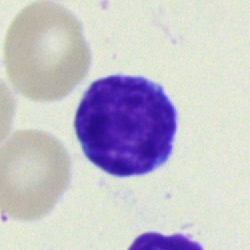
Q: Identify the cell.
A: It is a lymphocyte.